Bone marrow aspirate smear.
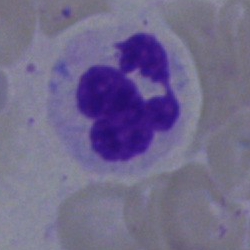

Morphology — polymorphonuclear neutrophil.